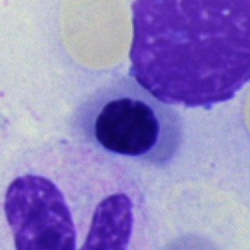The cell type is nucleated red blood cell.